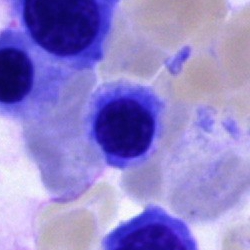Q: What is the morphological classification of this cell?
A: This is a nucleated red cell.